Bone marrow smear; 250 by 250 pixels: 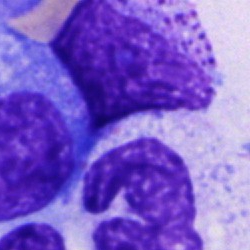 An unidentifiable cell.